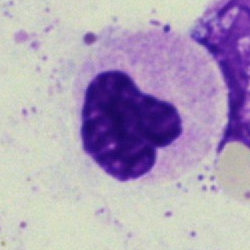 Specimen: bone marrow aspirate smear.
Morphological class: stab cell.
Lineage: myeloid.